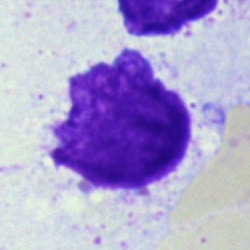The cell is artifact.